40× oil immersion; bone marrow smear — 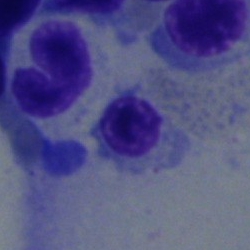 Morphology consistent with a nucleated red cell.